Bone marrow aspirate smear
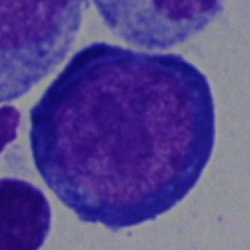

Showing a proerythroblast.